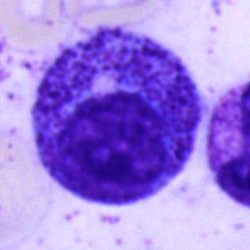

Q: What is shown here?
A: It is a promyelocyte.